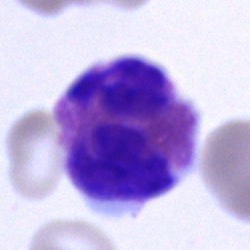 An eosinophilic granulocyte.